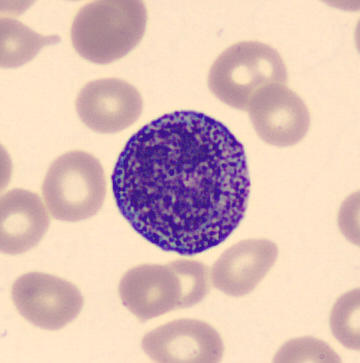
Image: Peripheral blood film. Cell = progranulocyte.